250×250 px. Bone marrow aspirate smear:
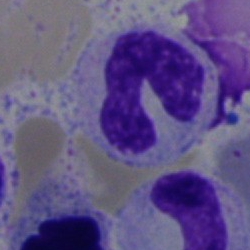
Cell = neutrophil (segmented).